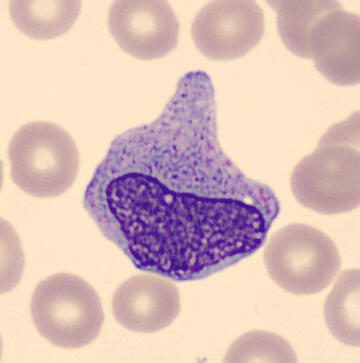 Impression — monocyte.

Imaged on a CellaVision DM96 analyser. Peripheral blood smear.